Bone marrow smear; brightfield microscopy, 40× oil immersion.
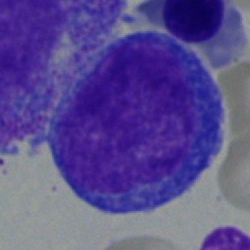Q: What type of cell is this?
A: It is a blast cell.